Bone marrow smear: 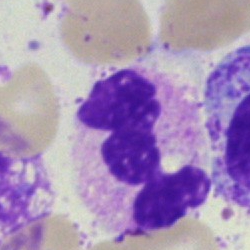 Cell — polymorphonuclear neutrophil.